Bone marrow aspirate smear; 250×250 px; brightfield, 40× oil-immersion objective: 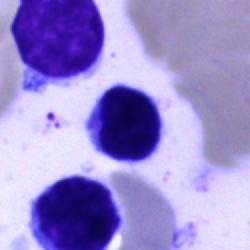 This is a lymphocyte.